Brightfield, 40× oil-immersion objective. Bone marrow smear. Cell of interest centered in the field
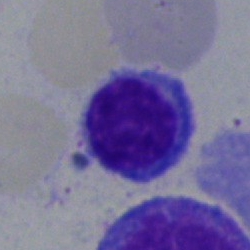
Morphology consistent with a lymphocyte.